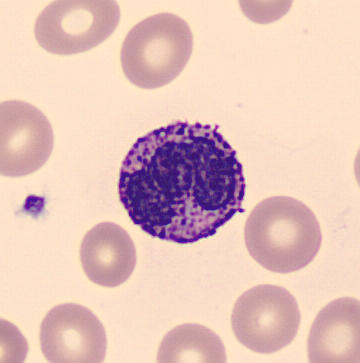

Q: Which cell type is shown here?
A: A basophil.

Peripheral blood film.